Bone marrow aspirate smear.
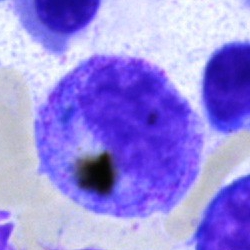 {"cell_type": "promyelocyte", "lineage": "myeloid"}